Bone marrow aspirate smear.
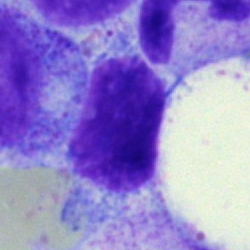The cell type is unidentifiable cell.